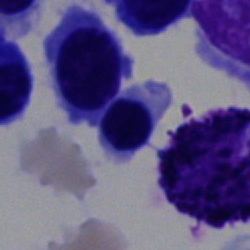Q: What type of cell is this?
A: This is a normoblast.